MGG-stained · bone marrow smear · brightfield microscopy, 40× oil immersion: 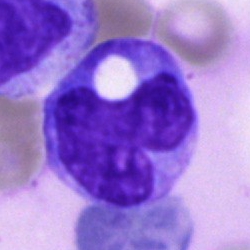 Q: What is shown here?
A: Monocyte.